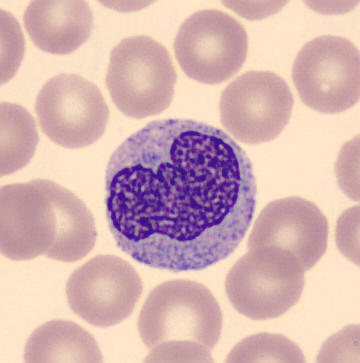 Impression → monocyte.

Peripheral blood smear.